Bone marrow smear — 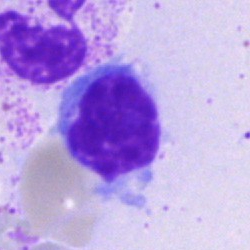The cell is lymphocyte.